Bone marrow aspirate smear
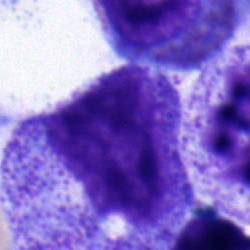
A progranulocyte.